Bone marrow smear; image size 250×250: 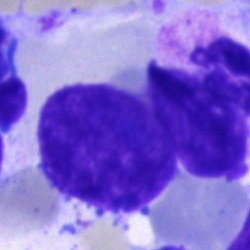 Q: What is shown here?
A: This is an artefact.